Bone marrow smear
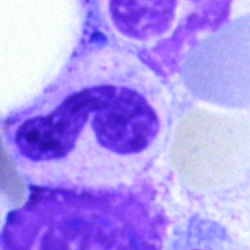 Cell at the center identified as a segmented neutrophil.